Bone marrow aspirate smear. Pappenheim-stained:
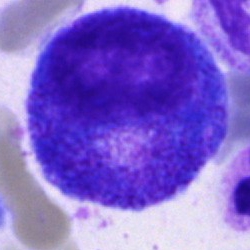 Q: What is shown here?
A: Promyelocyte.